Bone marrow smear; MGG-stained; image size 250×250:
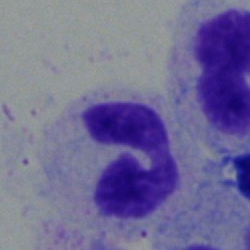 A neutrophil (segmented).